40× oil immersion · bone marrow smear:
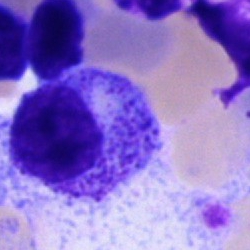

This is a myelocyte.